Bone marrow aspirate smear · May-Grünwald-Giemsa/Pappenheim stain
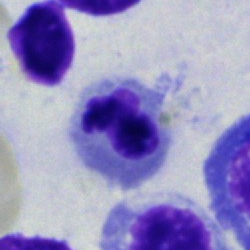

{"cell_type": "normoblast"}